Single-cell crop · bone marrow aspirate smear.
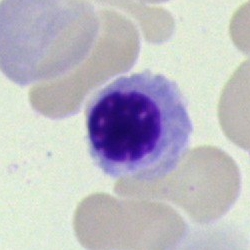
Specimen: bone marrow aspirate smear.
Cell: normoblast.
Lineage: erythroid.